Brightfield microscopy, 40× oil immersion · MGG-stained · bone marrow smear:
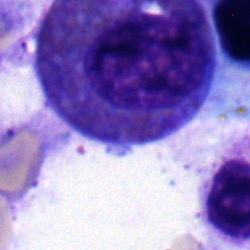

Morphology → eosinophilic granulocyte.